Bone marrow smear. 250 by 250 pixels. Cell of interest centered in the field.
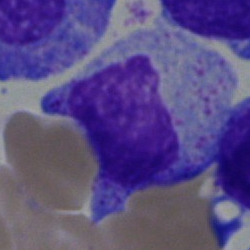 Specimen: bone marrow smear.
Morphological class: myelocyte.
Lineage: myeloid.